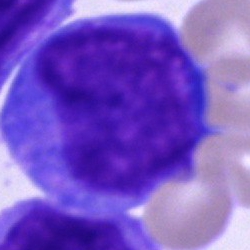 Q: What type of cell is this?
A: It is a blast.